400×400 px. Romanowsky-stained. Peripheral blood film
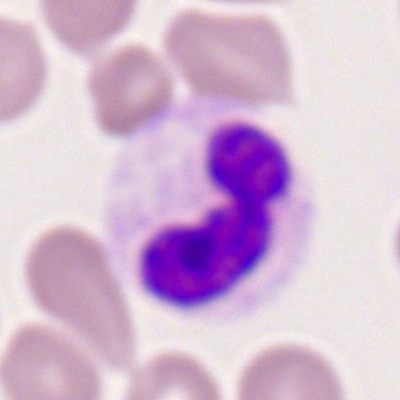

Specimen: peripheral blood film.
Cell type: polymorphonuclear neutrophil.